Bone marrow smear: 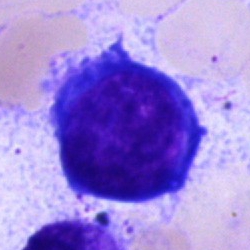 The morphological class is nucleated red cell.